Image size 250×250. Bone marrow smear:
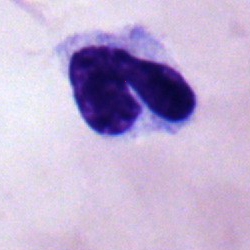

The cell is band neutrophil.